May-Grünwald-Giemsa/Pappenheim stain · bone marrow aspirate smear · brightfield microscopy, 40× oil immersion
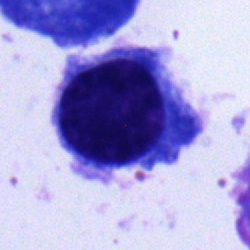 Morphology consistent with a lymphocyte.